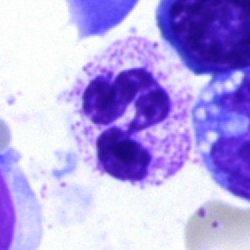
Segmented neutrophil.